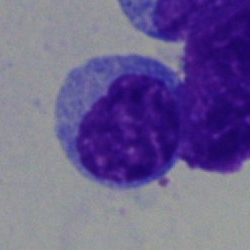

Bone marrow smear showing a lymphocyte.